Peripheral blood film. Single-cell crop. Brightfield, 100× oil-immersion objective: 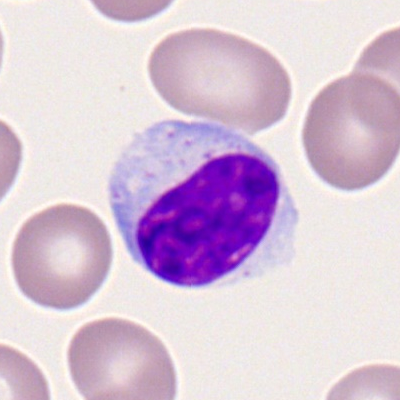 A lymphocyte.